Bone marrow aspirate smear — 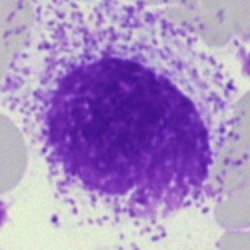The cell type is artefact.